Bone marrow aspirate smear · cell of interest centered in the field: 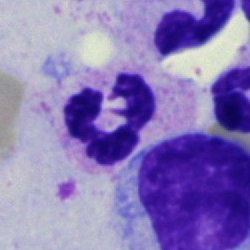 Q: Identify the cell.
A: Neutrophil (segmented).